Bone marrow smear. Field centered on one cell. MGG-stained.
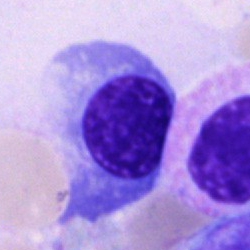

This is a nucleated red cell.